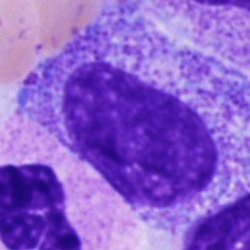
Single-cell crop from a bone marrow smear: progranulocyte.